Peripheral blood film:
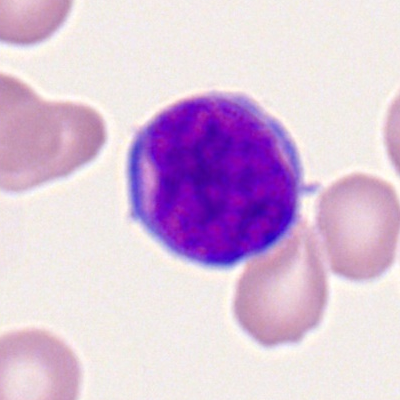This is a myeloblast.